250×250 · field centered on one cell · bone marrow aspirate smear
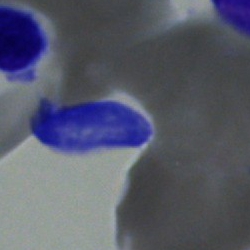 Morphological class = artifact.